Bone marrow smear
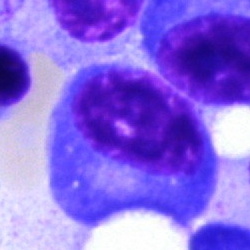
Plasmacyte.